Field centered on one cell. Bone marrow smear — 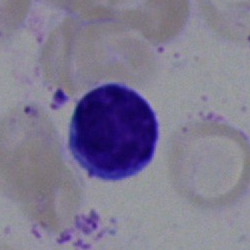 This is a lymphocyte.